Bone marrow aspirate smear; image size 250×250; May-Grünwald-Giemsa/Pappenheim stain:
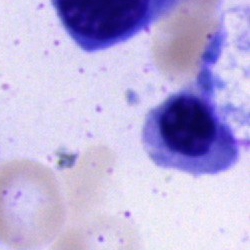

{"cell_type": "normoblast"}